Peripheral blood film: 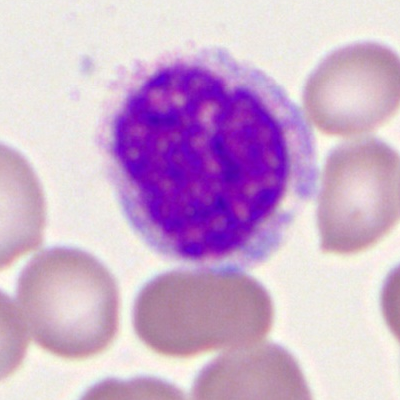 Q: Which cell type is shown here?
A: A monocyte.